Bone marrow smear. Field centered on one cell — 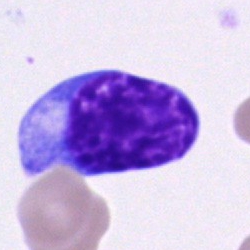

Morphological class = blast cell.